Bone marrow aspirate smear. Cell of interest centered in the field: 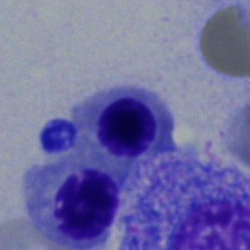Specimen: bone marrow smear.
Morphological class: nucleated red blood cell.